Bone marrow aspirate smear: 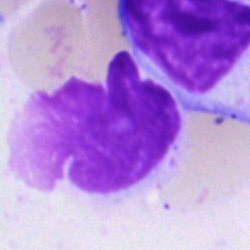

The cell shown is an artefact.